Bone marrow smear · 40× oil immersion · MGG-stained.
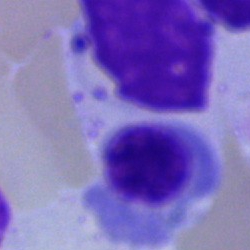
Specimen: bone marrow aspirate smear.
Morphological class: normoblast.
Lineage: erythroid.